May-Grünwald-Giemsa stain; bone marrow aspirate smear; 40× oil immersion.
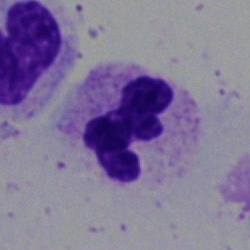

Morphological class — segmented neutrophil.